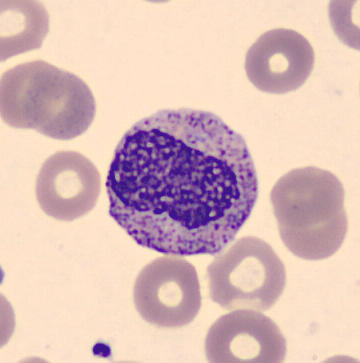 Peripheral blood smear.
A myelocyte.